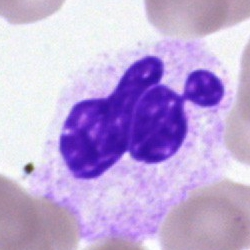
{"cell_type": "polymorphonuclear neutrophil", "lineage": "myeloid"}